Bone marrow aspirate smear: 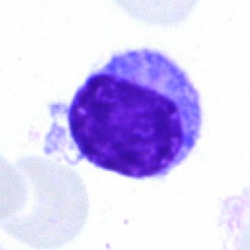
Cell type = lymphocyte.